Bone marrow smear: 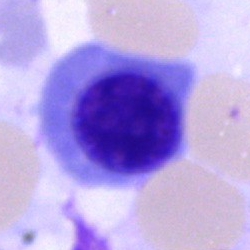 Specimen: bone marrow aspirate smear.
Cell type: nucleated red blood cell.